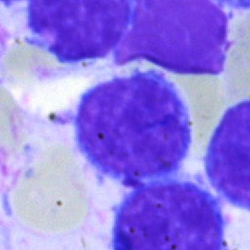
The cell shown is a lymphocyte.